Bone marrow smear · 250×250 px · May-Grünwald-Giemsa stain: 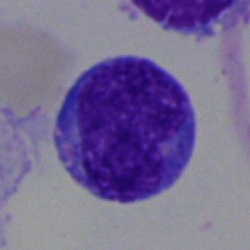 {"cell_type": "blast cell"}